Brightfield microscopy, 40× oil immersion · bone marrow smear.
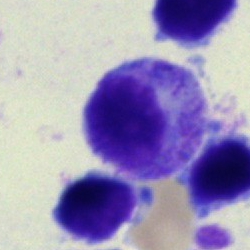Cell type = promyelocyte.